Brightfield microscopy, 40× oil immersion · bone marrow smear · Pappenheim-stained:
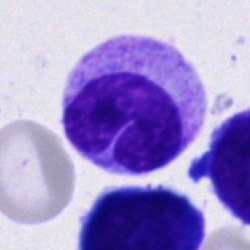

Specimen: bone marrow aspirate smear.
Cell: band-form neutrophil.
Lineage: myeloid.